Bone marrow smear; single-cell crop
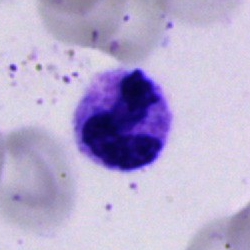

Cell — polymorphonuclear neutrophil.